Bone marrow smear:
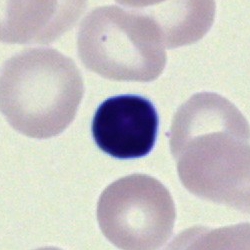The cell type is lymphocyte.